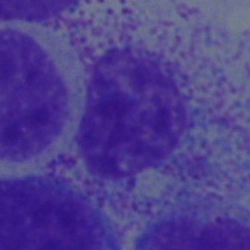
A myelocyte on a bone marrow smear.